Peripheral blood smear. Romanowsky-stained.
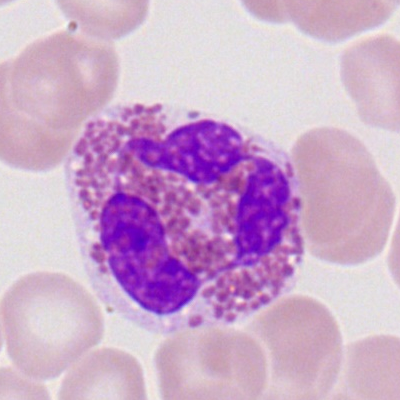

Specimen: peripheral blood film.
Classification: eosinophilic granulocyte.